Bone marrow aspirate smear:
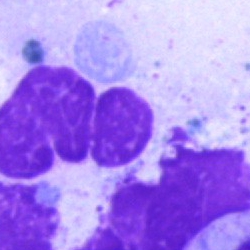

Impression — artifact.